Cell of interest centered in the field. Bone marrow aspirate smear:
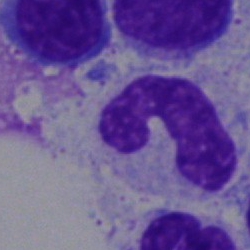

Band neutrophil.